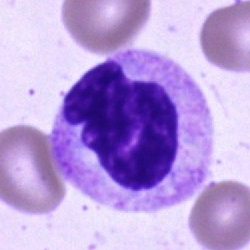

Q: What type of cell is this?
A: This is a neutrophil (segmented).